Bone marrow smear
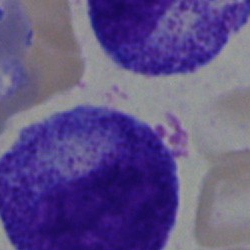

Cell: myelocyte.